May-Grünwald-Giemsa/Pappenheim stain · bone marrow smear:
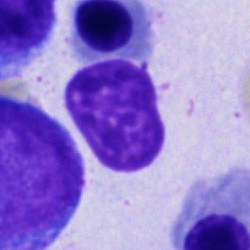
Morphology — unidentifiable cell.